Bone marrow aspirate smear:
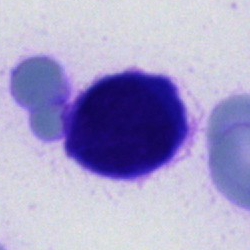

Q: What type of cell is this?
A: This is an unidentifiable cell.